40× objective, oil immersion · bone marrow aspirate smear · May-Grünwald-Giemsa/Pappenheim stain — 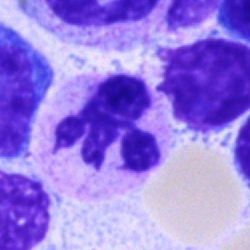A segmented neutrophil.